Field centered on one cell · bone marrow smear.
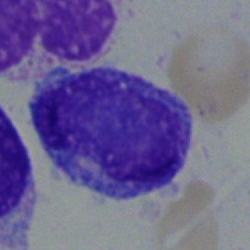Specimen: bone marrow smear.
Morphological class: blast cell.